Bone marrow smear:
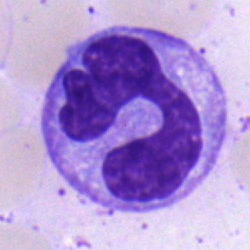 Cell — monocyte.